Bone marrow aspirate smear
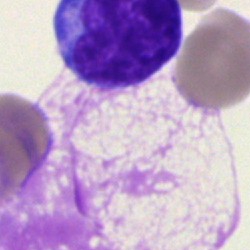 The cell is artifact.